250×250; bone marrow aspirate smear
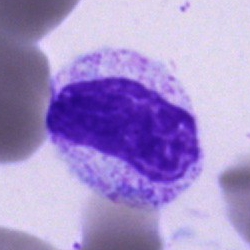The morphological class is band neutrophil.